Bone marrow aspirate smear — 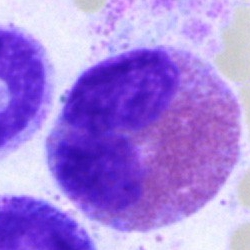

{"cell_type": "eosinophilic granulocyte"}